Bone marrow smear.
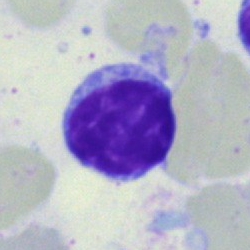
Specimen: bone marrow aspirate smear.
Classification: lymphocyte.
Lineage: lymphoid.